Bone marrow aspirate smear — 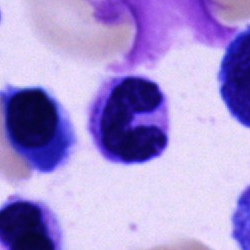
Cell — band neutrophil.